Peripheral blood smear — 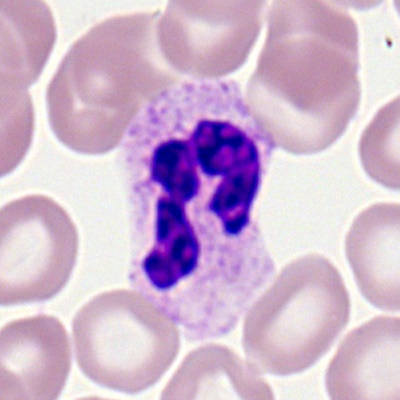

The cell shown is a neutrophil (segmented).